Bone marrow aspirate smear:
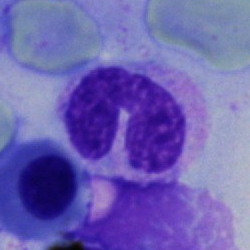 The classification is neutrophil (band).